Bone marrow smear — 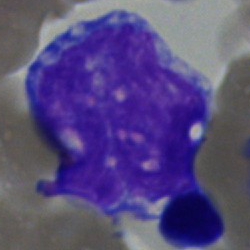A blast.